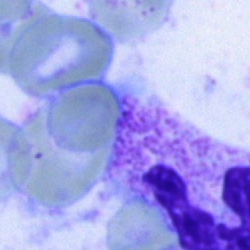Q: Which cell type is shown here?
A: Polymorphonuclear neutrophil.